Bone marrow smear. Field centered on one cell: 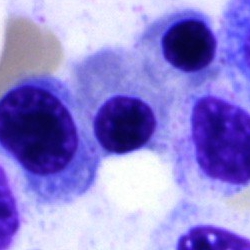Showing a normoblast.